Bone marrow aspirate smear:
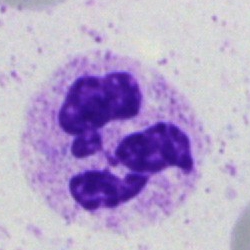 Q: What is shown here?
A: This is a neutrophil (segmented).